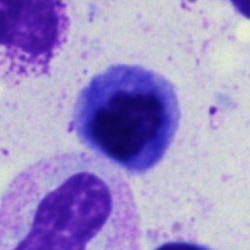 Morphology consistent with a nucleated red blood cell.